40× objective, oil immersion; bone marrow smear; image size 250×250.
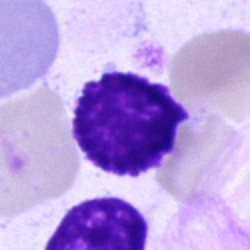
Cell type — artefact.